Bone marrow aspirate smear. Cropped around one cell. 40× oil immersion:
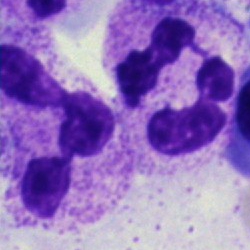

Classification: segmented neutrophil.